Peripheral blood film. Single-cell crop.
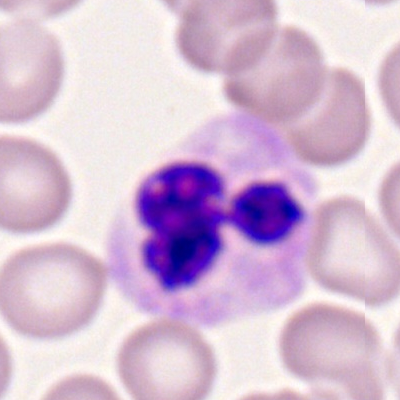
Polymorphonuclear neutrophil.